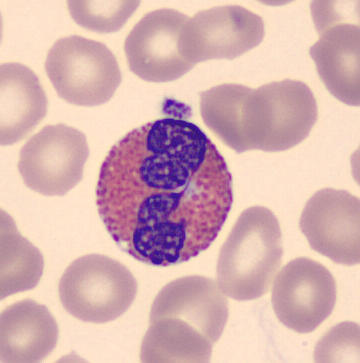
Morphology — eosinophilic granulocyte.